Bone marrow smear: 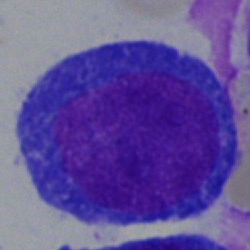

Showing a blast.